Bone marrow aspirate smear
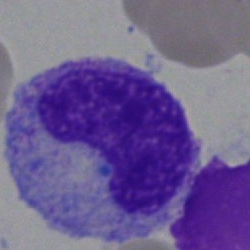
Cell = metamyelocyte.